40× objective, oil immersion. Bone marrow aspirate smear:
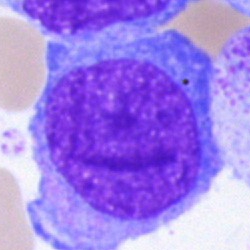This is a blast.